Bone marrow aspirate smear · May-Grünwald-Giemsa/Pappenheim stain.
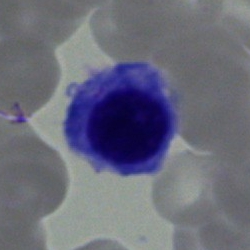
Q: What type of cell is this?
A: Nucleated red blood cell.